Peripheral blood film · MGG-stained:
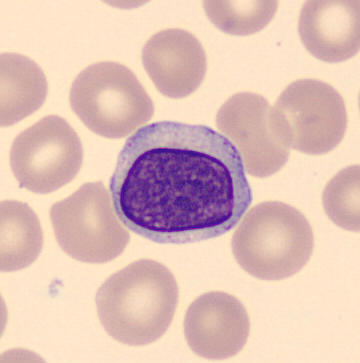

A lymphocyte.